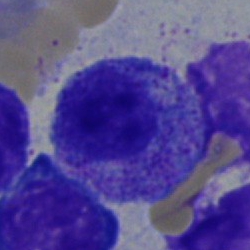

Q: Which cell type is shown here?
A: Myelocyte.